Bone marrow aspirate smear:
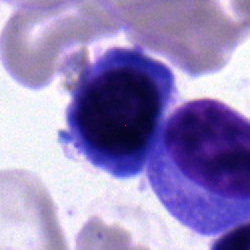

Q: What is the morphological classification of this cell?
A: It is a nucleated red cell.